Bone marrow aspirate smear · Pappenheim-stained — 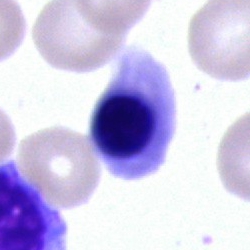Morphology — nucleated red cell.